Peripheral blood smear:
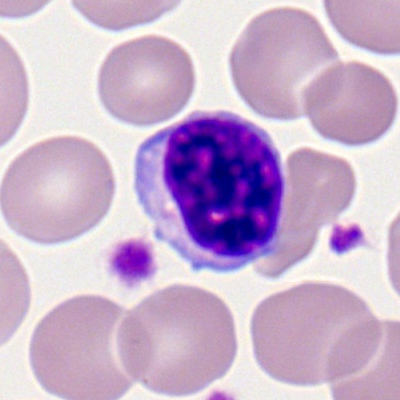
Cell type: typical lymphocyte.